250×250; bone marrow aspirate smear
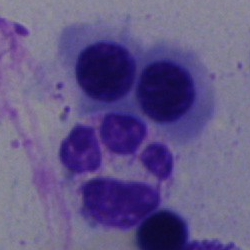

Morphology — erythroblast.